Bone marrow smear — 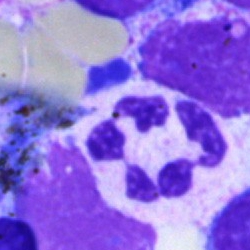

Polymorphonuclear neutrophil.